Bone marrow smear. Image size 250×250. 40× oil immersion.
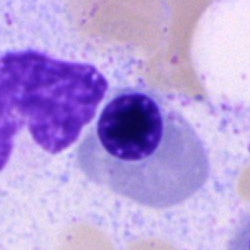

Specimen: bone marrow aspirate smear.
Cell type: nucleated red cell.